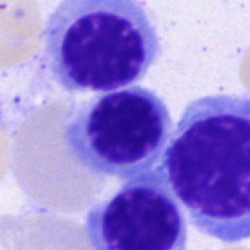
The cell shown is a normoblast.